Bone marrow aspirate smear.
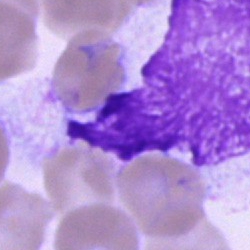
Morphological class: artefact.